Bone marrow smear: 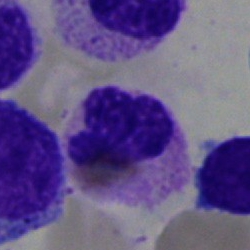

Specimen: bone marrow aspirate smear.
Classification: neutrophil (segmented).